Bone marrow smear · brightfield microscopy, 40× oil immersion — 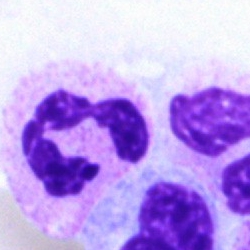Segmented neutrophil.